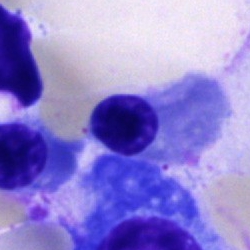Morphology → erythroblast.